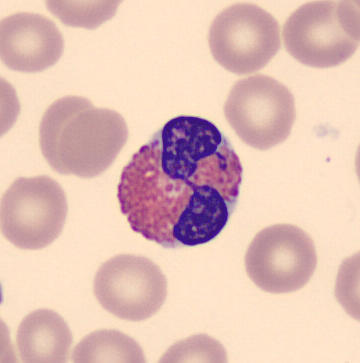

Preparation: May Grünwald-Giemsa stain.

Specimen: peripheral blood smear.
Morphological class: eosinophil.
Lineage: myeloid.